Bone marrow smear. 40× oil immersion:
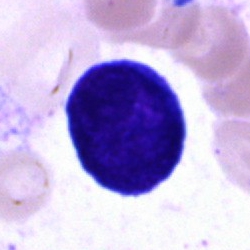
This is a blast cell.